Bone marrow aspirate smear · cell of interest centered in the field — 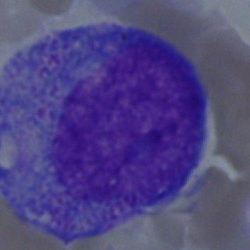 Morphological class: progranulocyte.